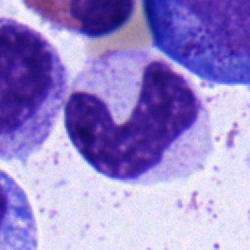

Morphological class = band neutrophil.